Cell of interest centered in the field. 250 by 250 pixels. Bone marrow aspirate smear — 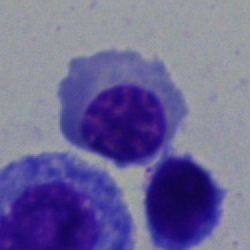 {"cell_type": "nucleated red blood cell", "lineage": "erythroid"}